Single-cell crop. Bone marrow smear:
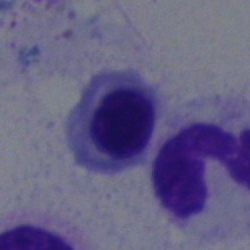Impression — normoblast.